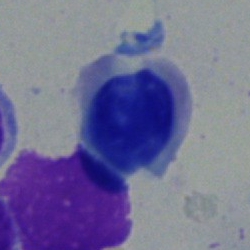

Q: What cell is this?
A: An erythroblast.